250×250. Bone marrow smear:
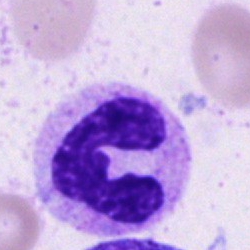

Segmented neutrophil.